Bone marrow smear. Brightfield microscopy, 40× oil immersion:
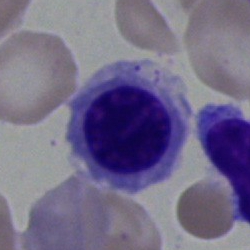

Cell type: nucleated red cell.